Romanowsky stain; peripheral blood smear.
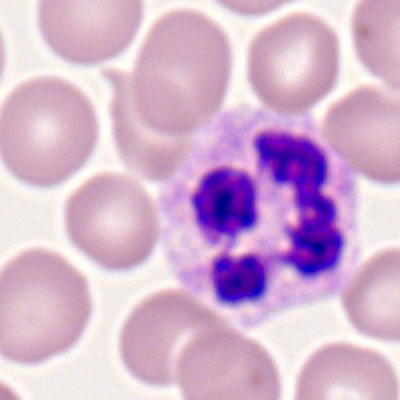 Cell at the center identified as a segmented neutrophil.